Bone marrow smear — 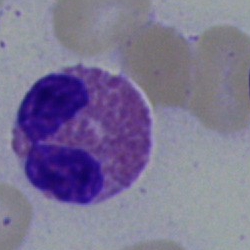 Specimen: bone marrow smear.
Classification: eosinophilic granulocyte.
Lineage: myeloid.